Peripheral blood film · 100× objective, oil immersion: 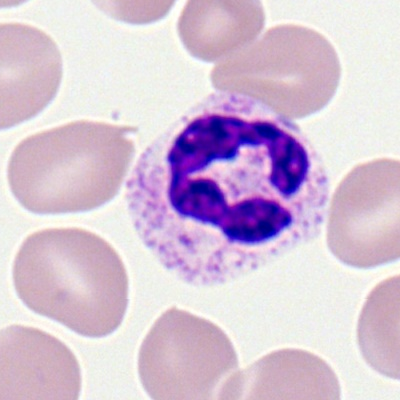
A segmented neutrophil.